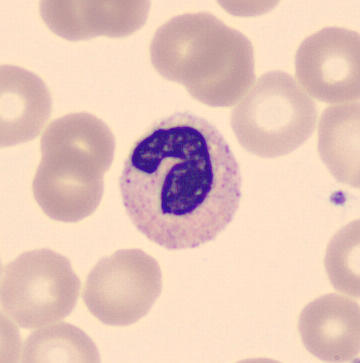
Morphology consistent with a neutrophil (band).
Image size 360×363; peripheral blood film.